360×363 px; peripheral blood smear; MGG-stained: 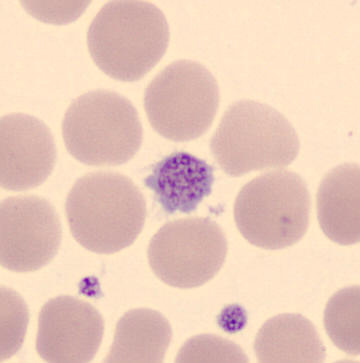 Morphological class — platelet.